Bone marrow smear
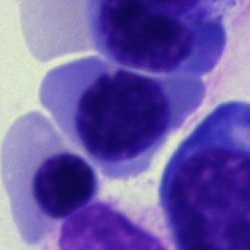

Specimen: bone marrow smear.
Cell: nucleated red cell.
Lineage: erythroid.